Bone marrow aspirate smear.
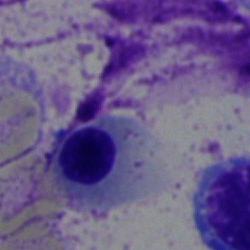

Q: Identify the cell.
A: A normoblast.